Bone marrow smear: 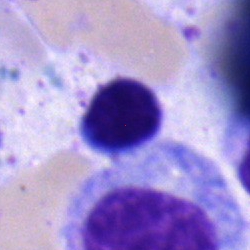 {"cell_type": "lymphocyte", "lineage": "lymphoid"}